May-Grünwald-Giemsa stain; brightfield microscopy, 40× oil immersion; bone marrow aspirate smear: 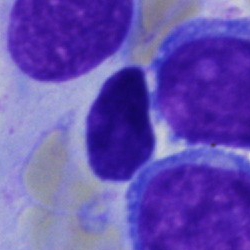 A lymphocyte.